Cropped around one cell · bone marrow smear: 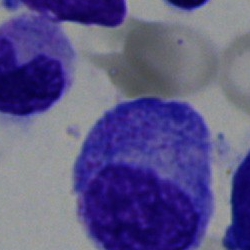 Q: What type of cell is this?
A: This is a promyelocyte.